Bone marrow aspirate smear. 40× oil immersion: 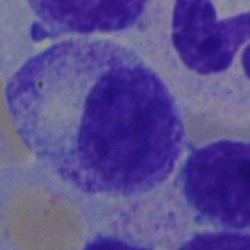
Cell: myelocyte.